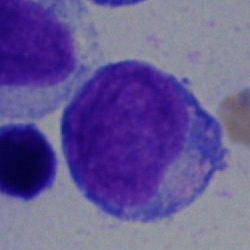

This is a blast.